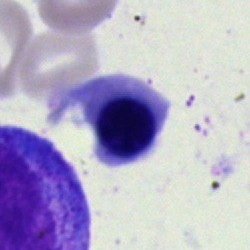

Bone marrow aspirate smear, cell at the center — erythroblast.